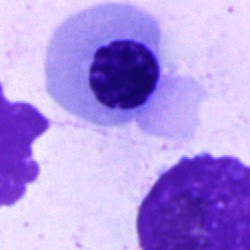

Cell type: normoblast.